Bone marrow smear: 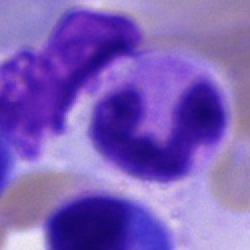The classification is segmented neutrophil.